Bone marrow aspirate smear
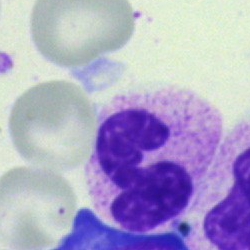
Q: Which cell type is shown here?
A: This is a polymorphonuclear neutrophil.